Bone marrow aspirate smear:
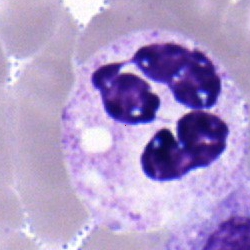

This is a polymorphonuclear neutrophil.